40× objective, oil immersion. Bone marrow aspirate smear — 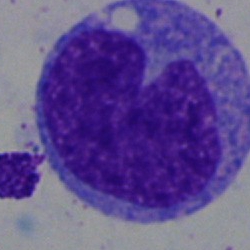 Morphological class = monocyte.